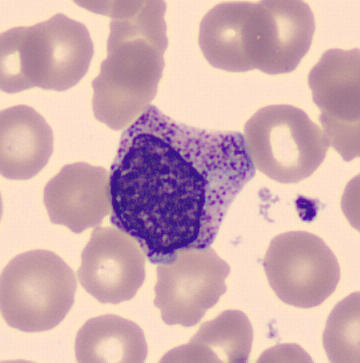Image size 360×363; peripheral blood film.

{"cell_type": "myelocyte"}